Bone marrow smear
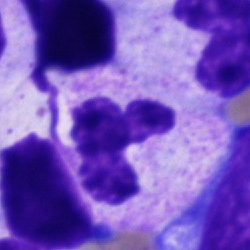
The morphological class is polymorphonuclear neutrophil.